Bone marrow smear; single-cell crop — 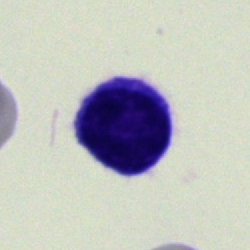

Impression — lymphocyte.